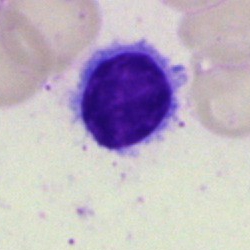

{"cell_type": "lymphocyte"}